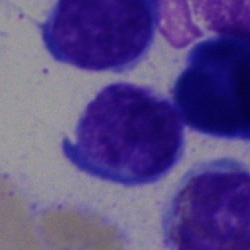Bone marrow aspirate smear, cell at the center — blast cell.